Bone marrow aspirate smear · May-Grünwald-Giemsa stain.
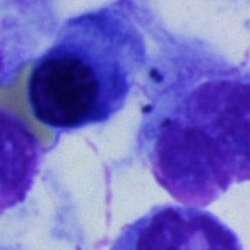This is a nucleated red blood cell.